Bone marrow aspirate smear — 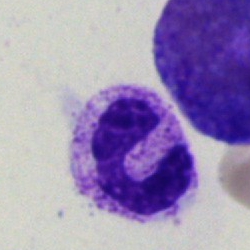Specimen: bone marrow smear.
Classification: segmented neutrophil.
Lineage: myeloid.